Bone marrow smear.
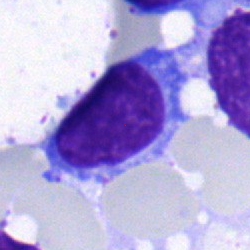
Morphology consistent with a lymphocyte.